250 by 250 pixels · bone marrow smear:
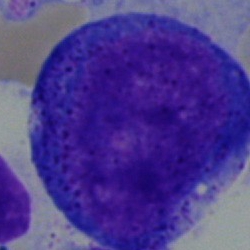 Q: Identify the cell.
A: Promyelocyte.